Single-cell crop; image size 250×250; bone marrow aspirate smear
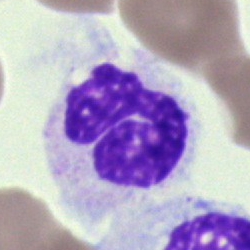
Cell type = neutrophil (segmented).